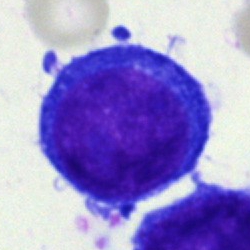

Specimen: bone marrow aspirate smear.
Cell type: proerythroblast.